Bone marrow aspirate smear. Brightfield microscopy, 40× oil immersion — 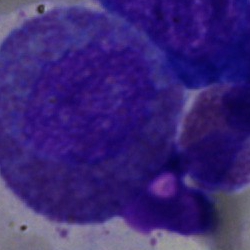 Q: What type of cell is this?
A: This is an eosinophil.